Bone marrow aspirate smear.
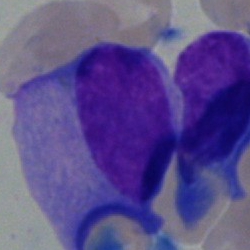Q: Which cell type is shown here?
A: This is a plasma cell.